Field centered on one cell. Bone marrow smear — 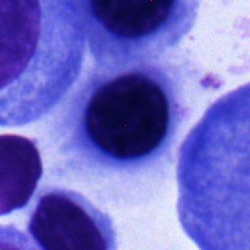

Cell: normoblast.